Bone marrow aspirate smear; image size 250×250:
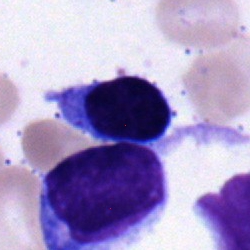
Erythroblast.